250×250; bone marrow aspirate smear; brightfield microscopy, 40× oil immersion: 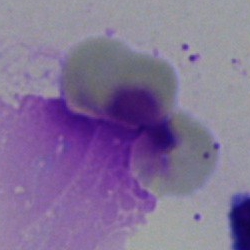

Q: What is shown here?
A: This is an artifact.